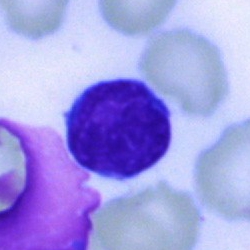 A lymphocyte.